Field centered on one cell; bone marrow smear.
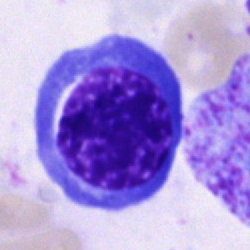

Q: What is shown here?
A: This is an erythroblast.